Bone marrow smear · 40× objective, oil immersion:
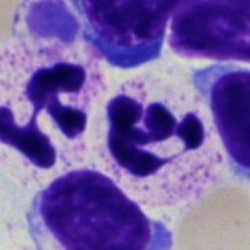

This is a segmented neutrophil.